Bone marrow smear — 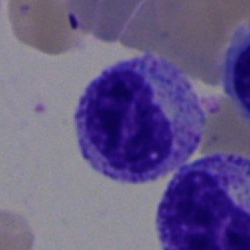 This is a myelocyte.